40× objective, oil immersion; bone marrow smear:
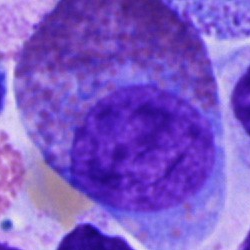 Q: What type of cell is this?
A: This is an eosinophilic granulocyte.